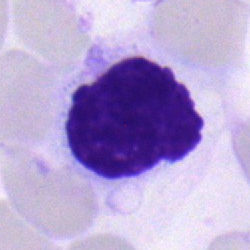{"cell_type": "lymphocyte"}